Bone marrow smear — 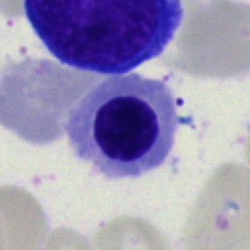

Cell at the center identified as a normoblast.